Bone marrow smear: 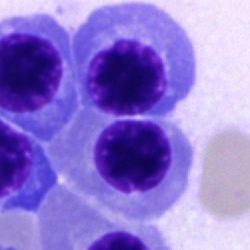 Specimen: bone marrow smear.
Cell type: erythroblast.
Lineage: erythroid.